Cell of interest centered in the field · bone marrow aspirate smear · 40× oil immersion.
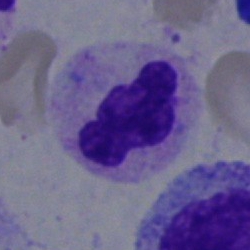 Morphology — polymorphonuclear neutrophil.